Bone marrow aspirate smear.
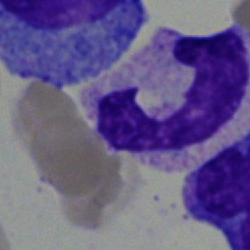 Cell at the center identified as a band neutrophil.